Bone marrow aspirate smear.
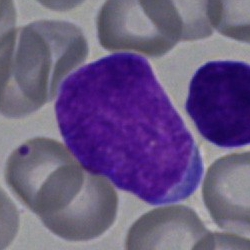

Classification — blast.